Bone marrow aspirate smear: 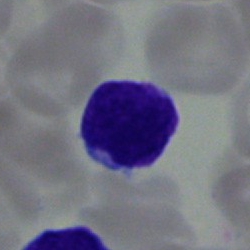

Cell — lymphocyte.